Bone marrow smear: 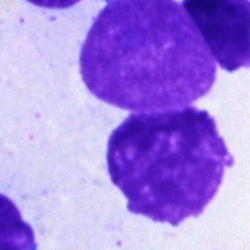

Artifact.